Bone marrow smear. Field centered on one cell.
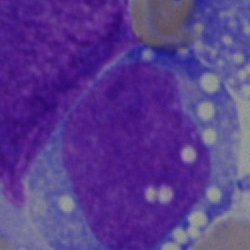
Q: What is shown here?
A: Blast.